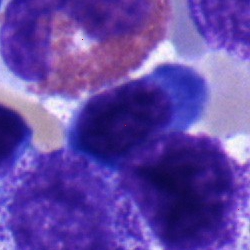 Bone marrow aspirate smear, cell at the center — erythroblast.